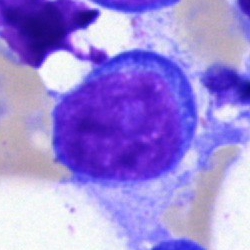
Q: What cell is this?
A: Blast.